Bone marrow smear. May-Grünwald-Giemsa/Pappenheim stain
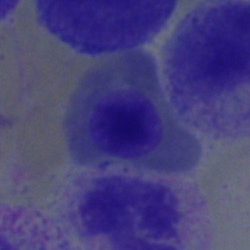Morphology consistent with a nucleated red cell.